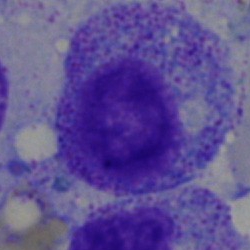 A myelocyte on a bone marrow smear.